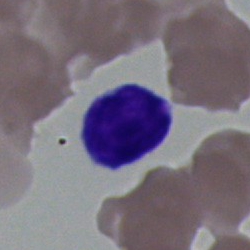
Single-cell crop from a bone marrow smear: lymphocyte.